Bone marrow smear
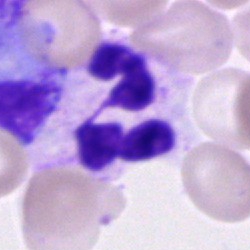 Classification = polymorphonuclear neutrophil.